Bone marrow smear:
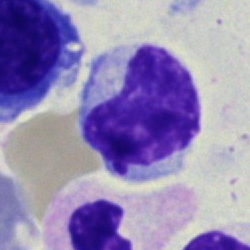

Morphological class — lymphocyte.